Bone marrow smear; May-Grünwald-Giemsa/Pappenheim stain: 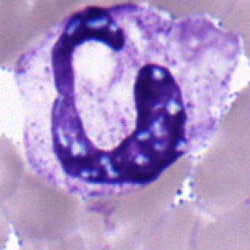

Q: What cell is this?
A: It is a segmented neutrophil.